Brightfield, 40× oil-immersion objective. Cropped around one cell. Bone marrow smear — 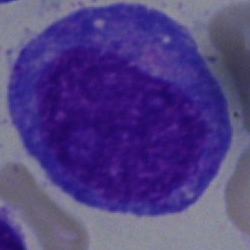
Progranulocyte.